Bone marrow smear — 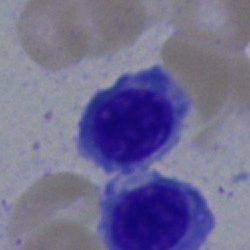
This is a normoblast.